Brightfield, 40× oil-immersion objective · bone marrow smear · field centered on one cell:
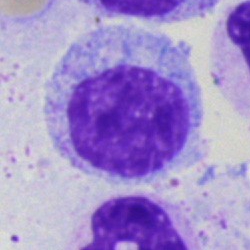
Q: What is shown here?
A: This is a myelocyte.